Bone marrow aspirate smear: 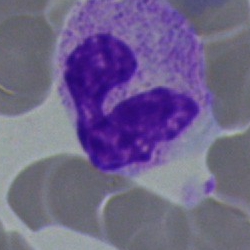
Classification = segmented neutrophil.